Bone marrow aspirate smear:
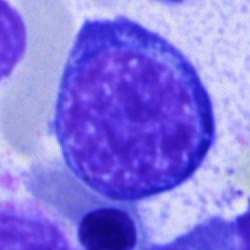This is a nucleated red cell.